Bone marrow aspirate smear: 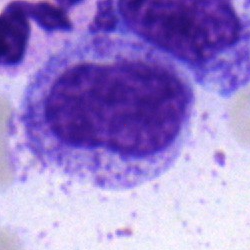

A myelocyte.